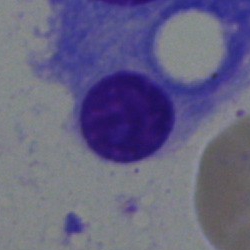The morphological class is plasmacyte.